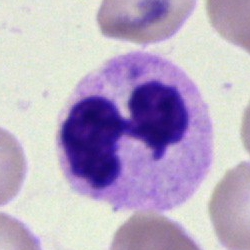 Impression — neutrophil (segmented).